Bone marrow aspirate smear; 250×250; 40× objective, oil immersion — 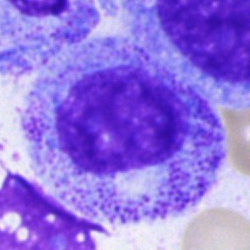

The classification is promyelocyte.